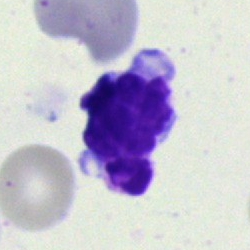Q: What is shown here?
A: An artifact.